Bone marrow smear
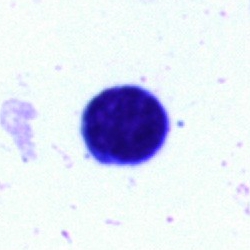 Showing a lymphocyte.